Bone marrow smear.
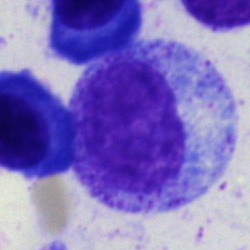

Q: What is the morphological classification of this cell?
A: Progranulocyte.